Bone marrow aspirate smear; brightfield microscopy, 40× oil immersion.
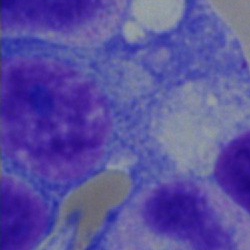Impression — plasma cell.